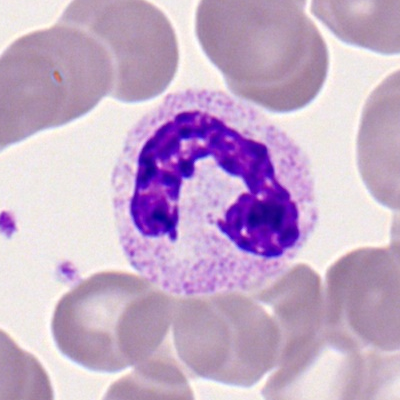
Impression → neutrophil (segmented).